Bone marrow aspirate smear · image size 250×250
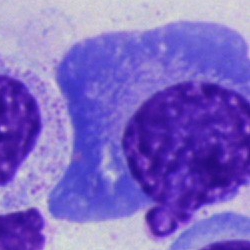
Cell at the center identified as a plasmacyte.